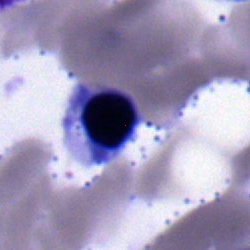A nucleated red cell.